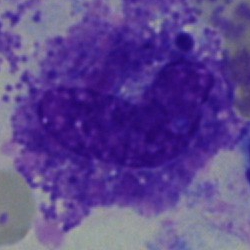
Impression — cell not matching the other categories.